Bone marrow aspirate smear
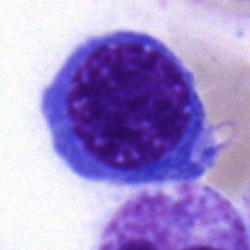Q: What cell is this?
A: This is an erythroblast.